Cropped around one cell; bone marrow aspirate smear:
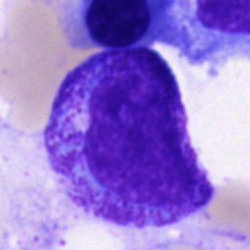 Progranulocyte.